Brightfield microscopy, 40× oil immersion; bone marrow smear
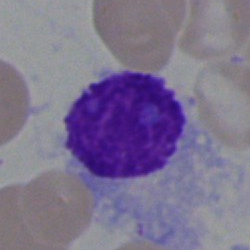
Classification — artifact.